40× oil immersion · 250×250 px · bone marrow aspirate smear — 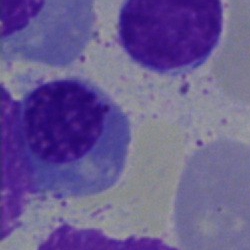 {"cell_type": "nucleated red blood cell", "lineage": "erythroid"}